Bone marrow smear:
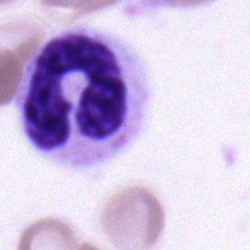
Cell — neutrophil (band).